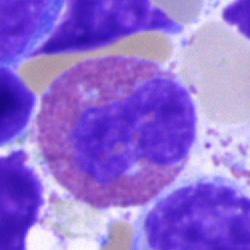 Morphological class = eosinophil.